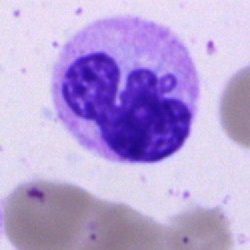

Bone marrow aspirate smear, cell at the center — segmented neutrophil.